Bone marrow smear · 250×250: 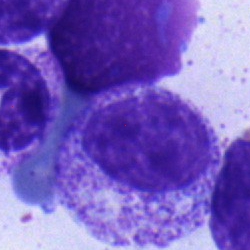
Q: What is the morphological classification of this cell?
A: It is a myelocyte.